Cell of interest centered in the field · 40× objective, oil immersion · bone marrow aspirate smear
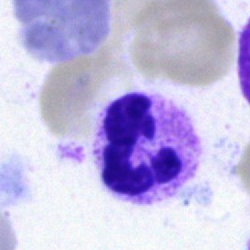Morphology → polymorphonuclear neutrophil.